MGG-stained; bone marrow smear:
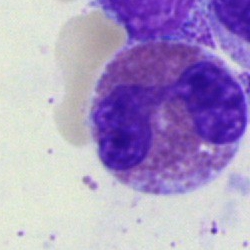
Cell at the center identified as an eosinophilic granulocyte.